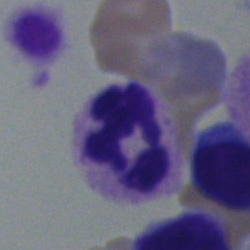
Impression — segmented neutrophil.